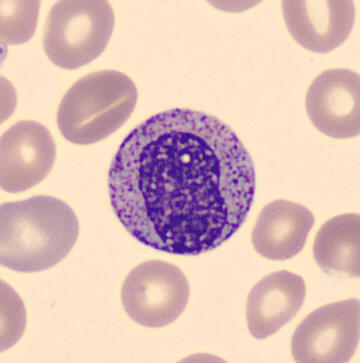

Peripheral blood smear.
Cell at the center identified as a myelocyte.